Peripheral blood film. 400×400 px. Cropped around one cell
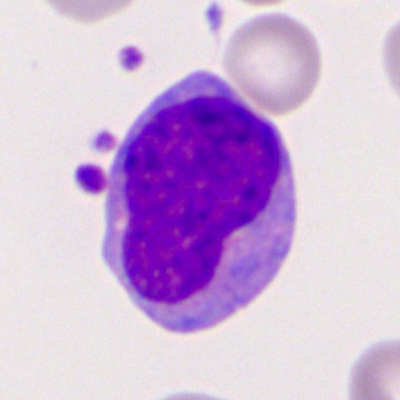The cell is myeloid blast.